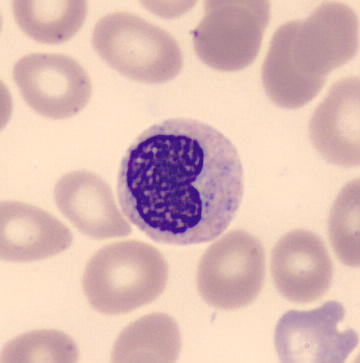Preparation: Peripheral blood smear.

Metamyelocyte.